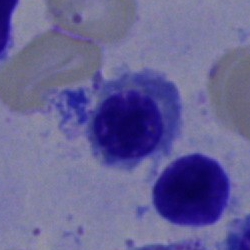 Specimen: bone marrow smear.
Classification: erythroblast.